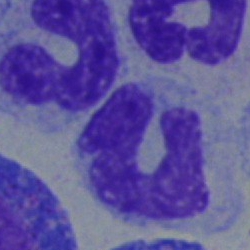
Bone marrow smear showing a monocyte.